Peripheral blood film. Single-cell crop. 400 by 400 pixels: 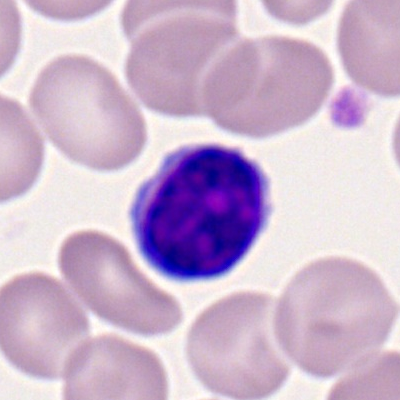The cell type is lymphocyte.